Bone marrow smear: 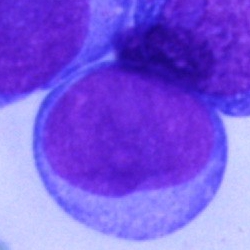
Morphology → blast cell.